Bone marrow aspirate smear.
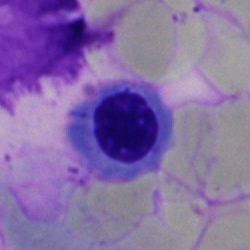
Cell = erythroblast.